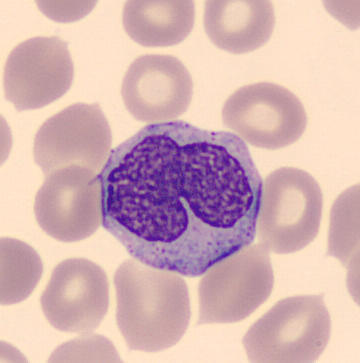 Showing a monocyte.